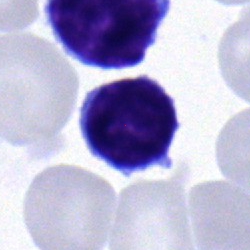

Morphological class: lymphocyte.